Bone marrow aspirate smear; 250×250: 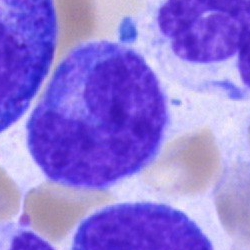
Monocyte.